Peripheral blood film. Cell of interest centered in the field. Romanowsky stain
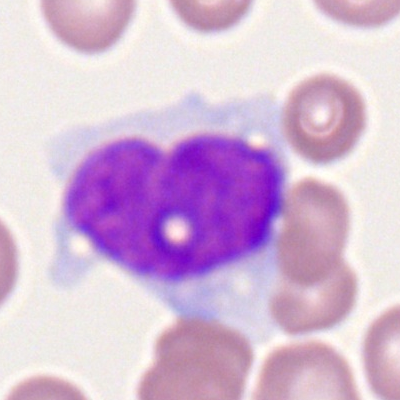 The morphological class is monocyte.